Peripheral blood smear: 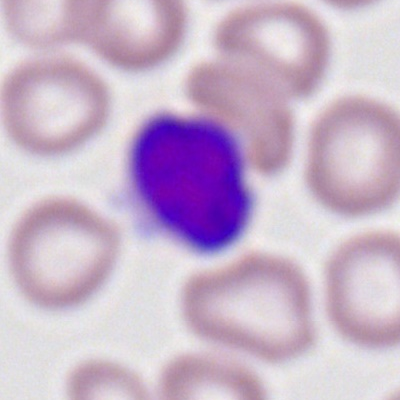
A typical lymphocyte.